Bone marrow smear; brightfield microscopy, 40× oil immersion; cell of interest centered in the field.
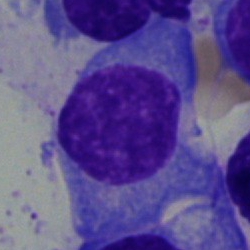Specimen: bone marrow smear.
Cell: plasmacyte.